Bone marrow aspirate smear
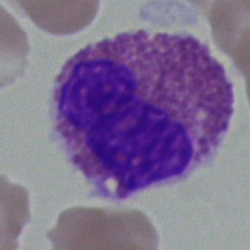
The cell shown is an eosinophil.